Field centered on one cell · Pappenheim-stained · bone marrow aspirate smear:
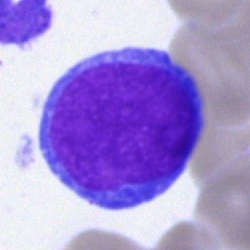 Morphology consistent with a blast cell.